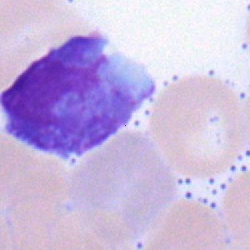
Morphology → lymphocyte.